Bone marrow smear · single-cell crop: 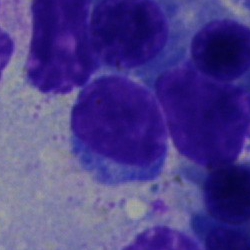

Morphological class = lymphocyte.